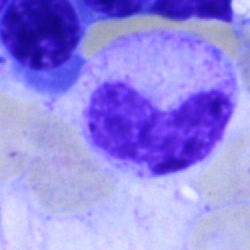
Stab cell.